Bone marrow aspirate smear; 250×250: 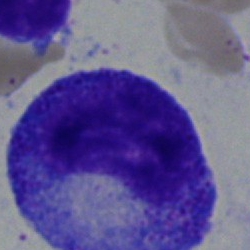
Morphological class: progranulocyte.